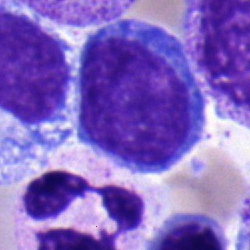Morphological class — lymphocyte.